Bone marrow aspirate smear:
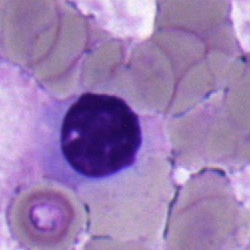Normoblast.